250×250 · bone marrow smear
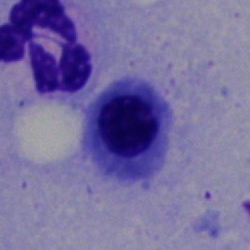

Impression — nucleated red cell.